Bone marrow smear: 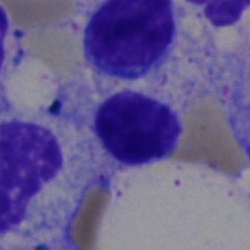
Classification — lymphocyte.